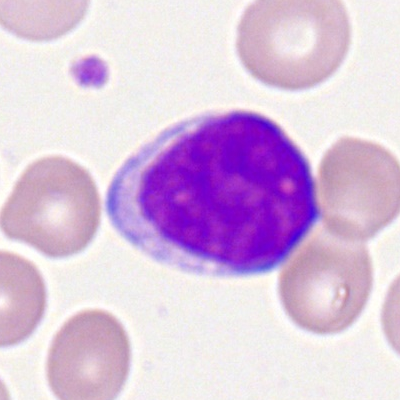
Specimen: peripheral blood film.
Cell: lymphocyte.
Lineage: lymphoid.